Bone marrow aspirate smear:
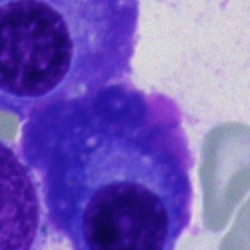Morphology consistent with a plasma cell.